250×250; bone marrow aspirate smear:
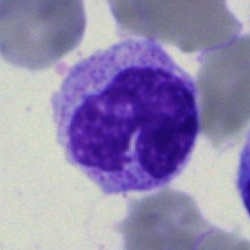{"cell_type": "neutrophil (band)"}